Field centered on one cell · bone marrow aspirate smear · brightfield, 40× oil-immersion objective
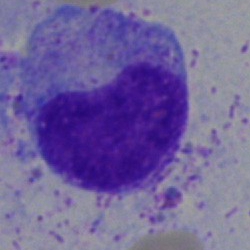Cell type = myelocyte.